Bone marrow smear.
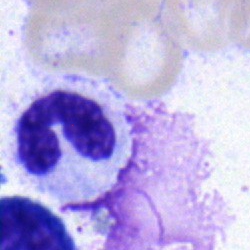

A stab cell.